Bone marrow aspirate smear
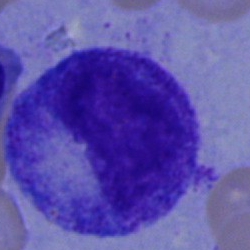Specimen: bone marrow smear.
Cell type: promyelocyte.